Bone marrow aspirate smear; 40× objective, oil immersion:
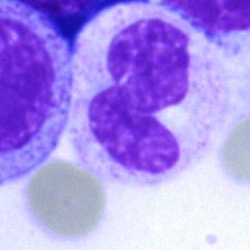 This is a stab cell.